Bone marrow aspirate smear · May-Grünwald-Giemsa/Pappenheim stain:
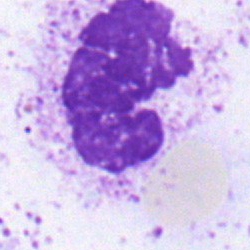The classification is band-form neutrophil.